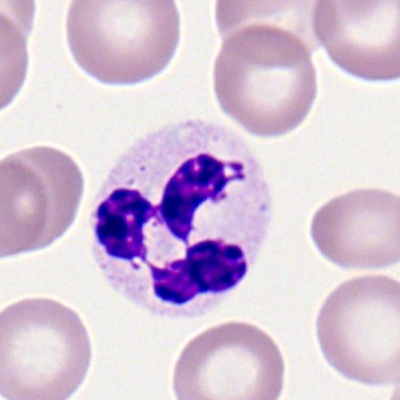
Morphology consistent with a polymorphonuclear neutrophil.